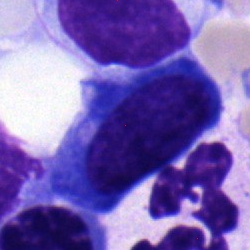
Morphology → nucleated red cell.